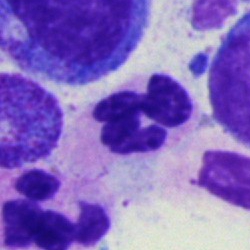Cell type: neutrophil (segmented).